250×250. Bone marrow aspirate smear.
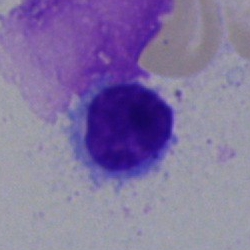Q: What cell is this?
A: It is a lymphocyte.